Image size 250×250 · bone marrow smear.
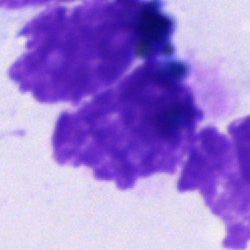Morphological class = artifact.